Bone marrow smear
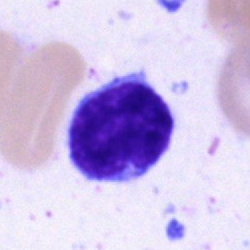 Q: Which cell type is shown here?
A: This is a lymphocyte.